Bone marrow smear · 40× oil immersion:
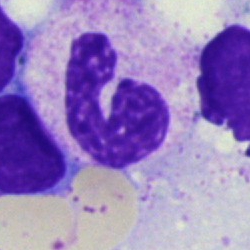

Showing a polymorphonuclear neutrophil.